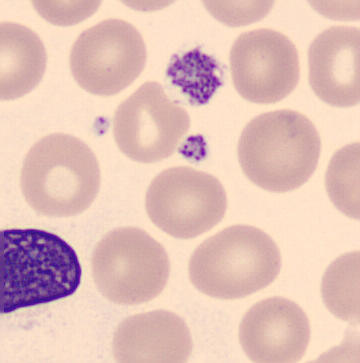Preparation: Peripheral blood smear. CellaVision DM96.
Classification — thrombocyte.